Image size 250×250. Brightfield, 40× oil-immersion objective. Bone marrow aspirate smear:
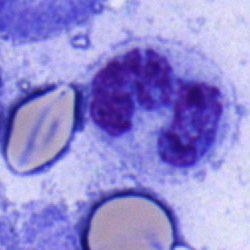Neutrophil (band).